Bone marrow aspirate smear:
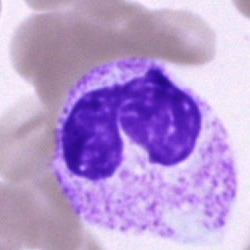This is a segmented neutrophil.